400 by 400 pixels · single-cell crop · peripheral blood smear — 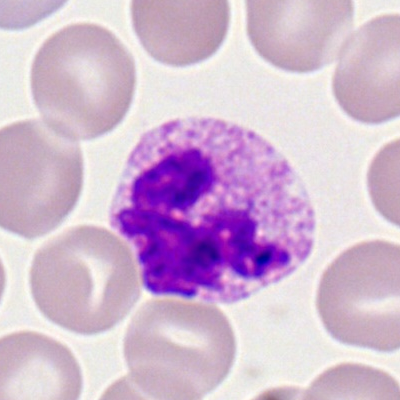 Specimen: peripheral blood film.
Cell: basophil.
Lineage: myeloid.